Bone marrow aspirate smear
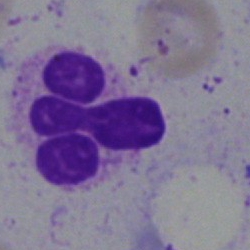

Q: Which cell type is shown here?
A: A neutrophil (segmented).